Bone marrow aspirate smear · field centered on one cell — 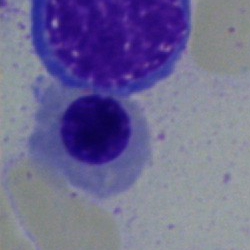
Impression — nucleated red cell.